Bone marrow aspirate smear:
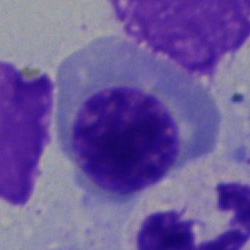 Q: What cell is this?
A: This is a normoblast.